Bone marrow aspirate smear:
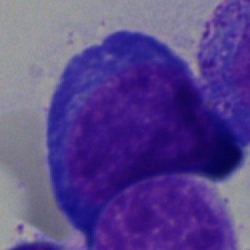

Specimen: bone marrow smear.
Cell: pronormoblast.
Lineage: erythroid.